Bone marrow smear — 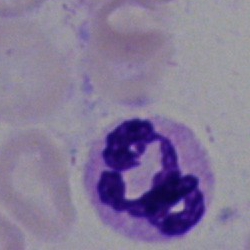Polymorphonuclear neutrophil.